Bone marrow smear: 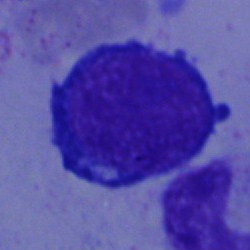Morphological class = pronormoblast.